Romanowsky stain · peripheral blood film: 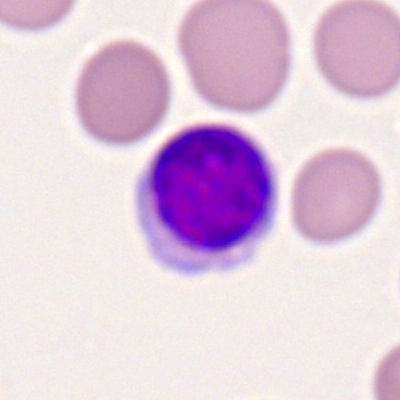
Morphology consistent with a lymphocyte.